Brightfield microscopy, 40× oil immersion · bone marrow smear.
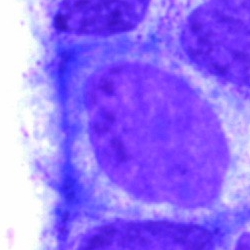Impression → myelocyte.